Cell of interest centered in the field · bone marrow smear · brightfield microscopy, 40× oil immersion
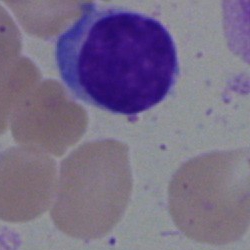
This is a lymphocyte.